Bone marrow aspirate smear
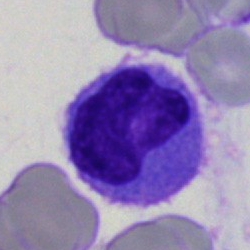 Monocyte.